Bone marrow smear.
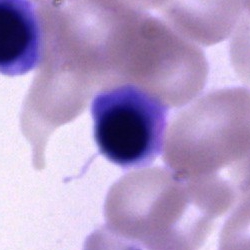
This is an unidentifiable cell.